MGG-stained. Bone marrow smear: 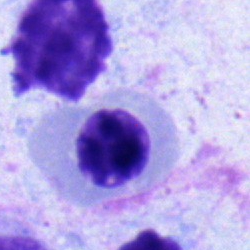
Q: What type of cell is this?
A: This is an erythroblast.